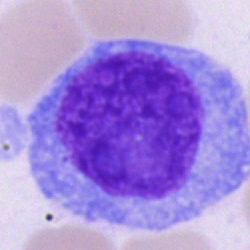Q: What type of cell is this?
A: This is a plasmacyte.